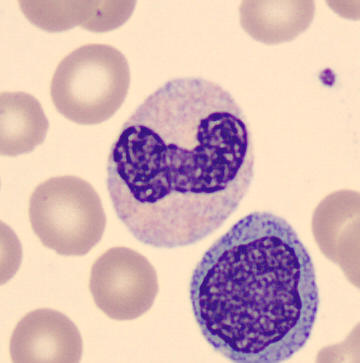
Acquisition: Peripheral blood film.
Morphology consistent with a neutrophil (band).